Pappenheim-stained. Single-cell crop. Bone marrow smear:
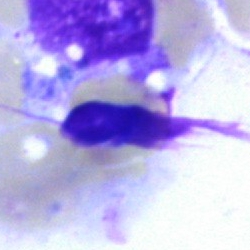
Showing an artefact.